Bone marrow smear: 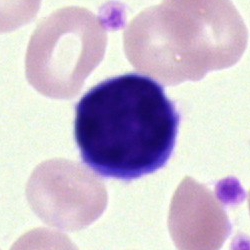 Morphology — lymphocyte.